Bone marrow aspirate smear · 40× oil immersion: 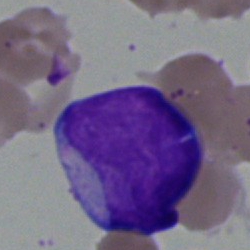 The cell is blast.